Peripheral blood smear: 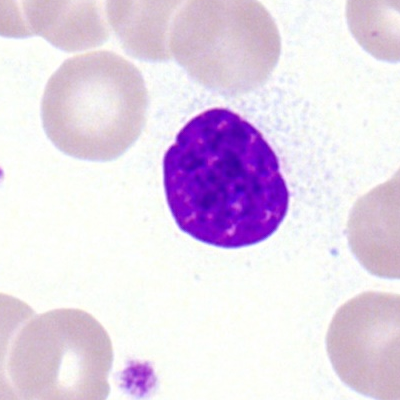

Cell type — basket cell.